Bone marrow aspirate smear.
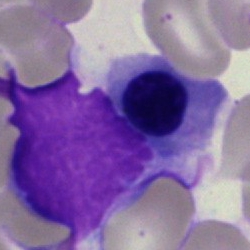 This is a nucleated red blood cell.